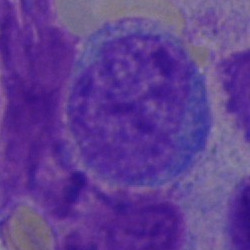The classification is blast.